Field centered on one cell. Bone marrow aspirate smear
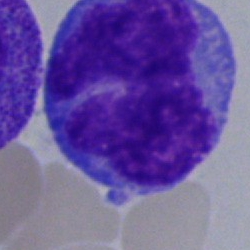

Morphology consistent with a monocyte.